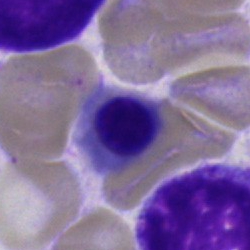

{"cell_type": "nucleated red blood cell", "lineage": "erythroid"}